Peripheral blood smear.
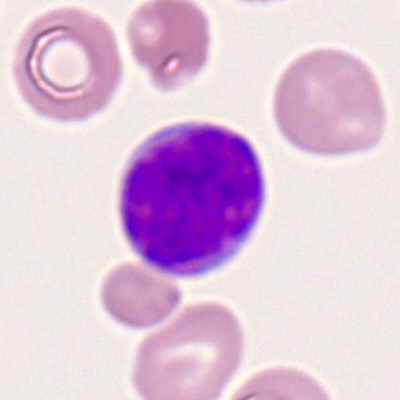Morphology consistent with a lymphocyte.